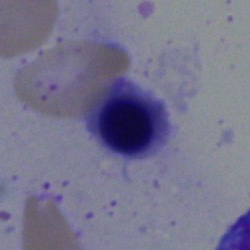Classification: nucleated red cell.